MGG-stained. Bone marrow smear. Cell of interest centered in the field:
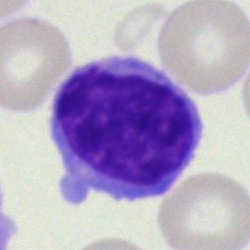 This is a lymphocyte.